Bone marrow smear; 250 by 250 pixels
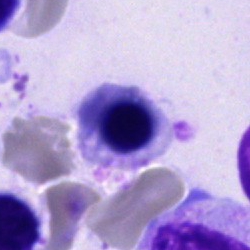 This is a nucleated red blood cell.